Cell of interest centered in the field. 100× oil immersion, 14.14 px/µm. Peripheral blood film: 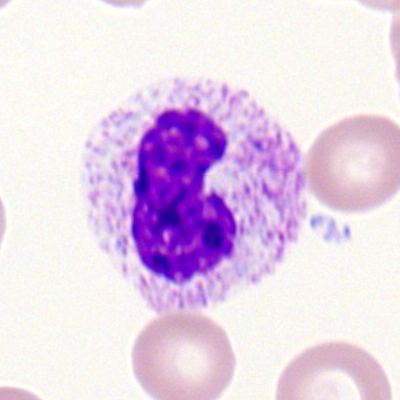

The classification is band-form neutrophil.